Bone marrow smear. 250×250: 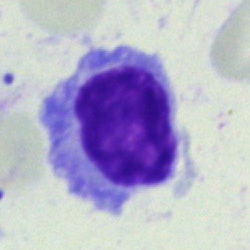 Q: Which cell type is shown here?
A: A lymphocyte.